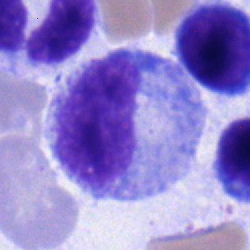 Q: Identify the cell.
A: A myelocyte.